Bone marrow aspirate smear. Cell of interest centered in the field — 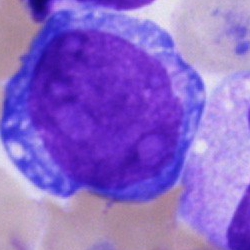

Cell — blast cell.